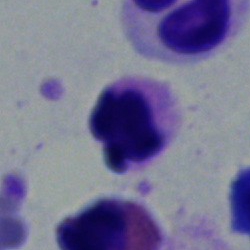

Impression → segmented neutrophil.